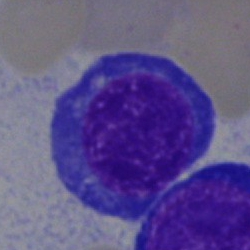 Classification — nucleated red blood cell.